Bone marrow aspirate smear.
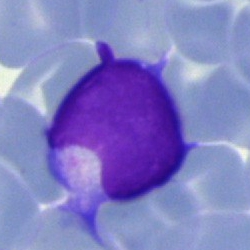Q: Identify the cell.
A: Lymphocyte.